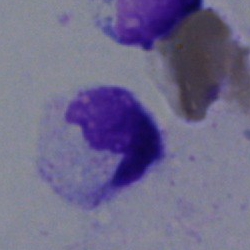

Q: What is shown here?
A: Artifact.